Bone marrow aspirate smear; cell of interest centered in the field:
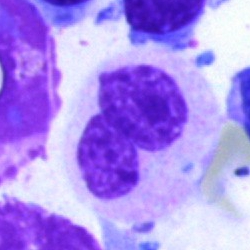
Classification = stab cell.